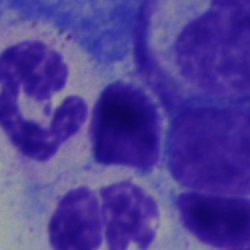A polymorphonuclear neutrophil.